Bone marrow smear:
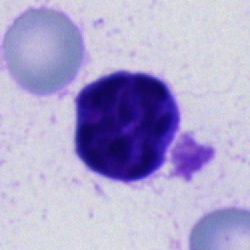Cell not matching the other categories.